Bone marrow aspirate smear — 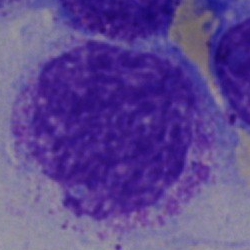
Showing an artefact.